Bone marrow aspirate smear
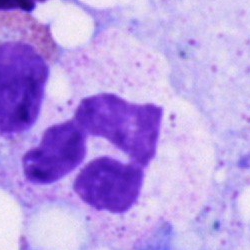 Specimen: bone marrow smear.
Cell: polymorphonuclear neutrophil.